Field centered on one cell; bone marrow aspirate smear
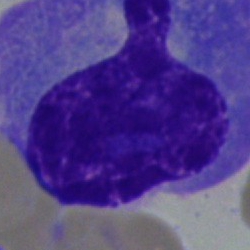
Plasmacyte.